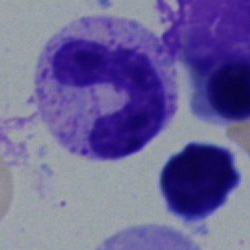 Cell: neutrophil (band).